Pappenheim-stained · bone marrow aspirate smear.
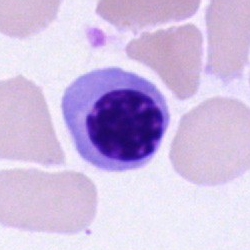
The cell shown is an erythroblast.